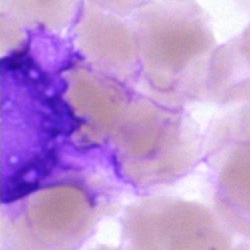
Morphology → artefact.